Bone marrow aspirate smear:
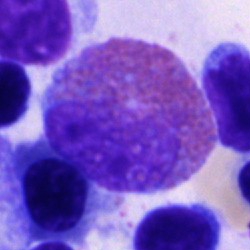

Q: Which cell type is shown here?
A: It is an eosinophil.